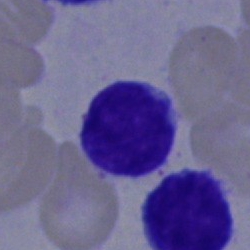Cell type = lymphocyte.